250 by 250 pixels. Bone marrow smear.
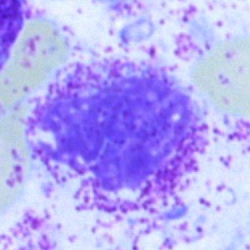
A myelocyte.